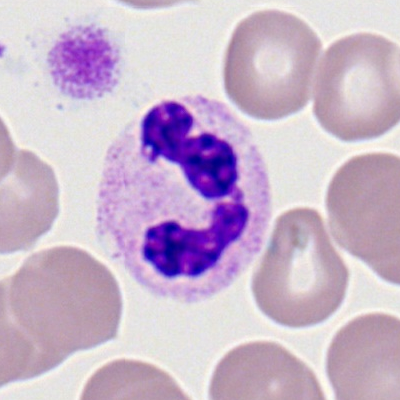
Specimen: peripheral blood smear.
Classification: polymorphonuclear neutrophil.
Lineage: myeloid.